Bone marrow aspirate smear
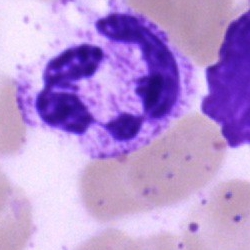Neutrophil (segmented).